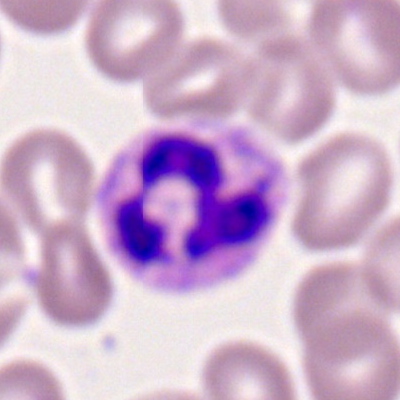

Specimen: peripheral blood smear.
Cell type: polymorphonuclear neutrophil.
Lineage: myeloid.